May-Grünwald-Giemsa/Pappenheim stain · bone marrow smear — 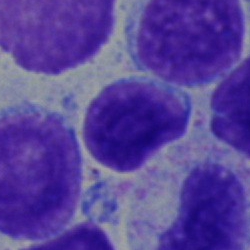Showing a lymphocyte.